Bone marrow aspirate smear
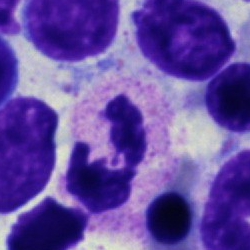A segmented neutrophil.